Brightfield, 40× oil-immersion objective; Pappenheim-stained; bone marrow smear
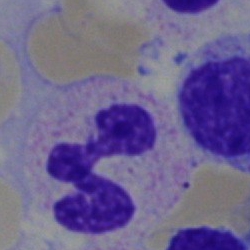
Cell type: neutrophil (segmented).